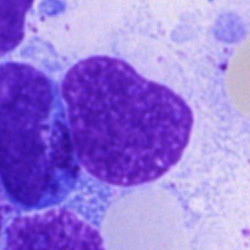Cell type — artifact.